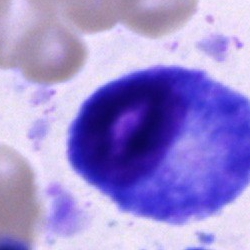
Q: What is shown here?
A: Promyelocyte.